Bone marrow aspirate smear
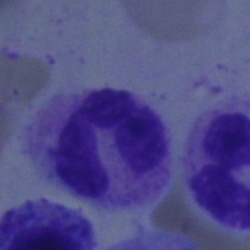

{"cell_type": "polymorphonuclear neutrophil"}